Bone marrow aspirate smear:
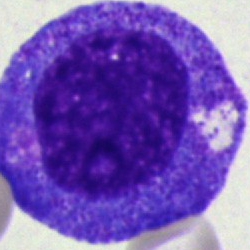

Specimen: bone marrow smear.
Classification: progranulocyte.
Lineage: myeloid.